Bone marrow aspirate smear: 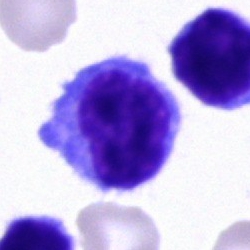
Lymphocyte.